Bone marrow aspirate smear — 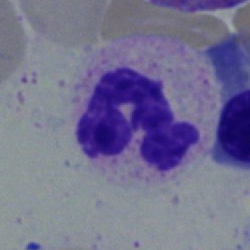Showing a neutrophil (segmented).